Bone marrow smear — 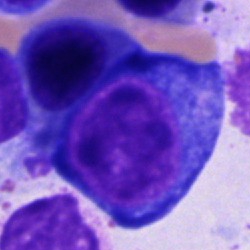
Cell at the center identified as a proerythroblast.